Bone marrow aspirate smear
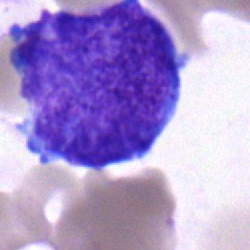

This is a blast cell.